Bone marrow smear:
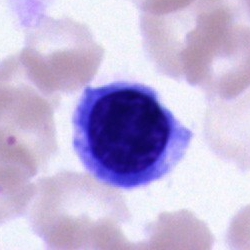Morphology → nucleated red cell.